Bone marrow aspirate smear.
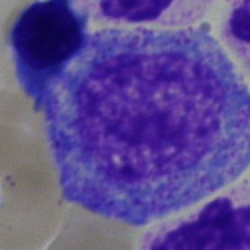Specimen: bone marrow smear.
Cell type: promyelocyte.